Pappenheim-stained; field centered on one cell; bone marrow aspirate smear — 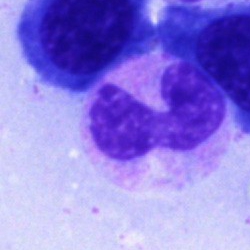

Impression → stab cell.